250×250. Bone marrow aspirate smear:
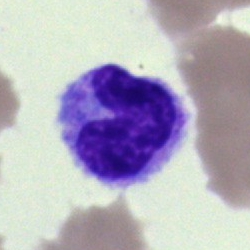The morphological class is monocyte.